Cropped around one cell; bone marrow aspirate smear — 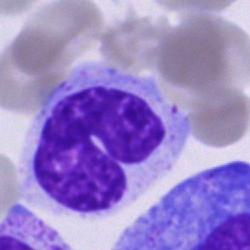
Specimen: bone marrow aspirate smear.
Classification: band-form neutrophil.